Bone marrow smear. 250 by 250 pixels — 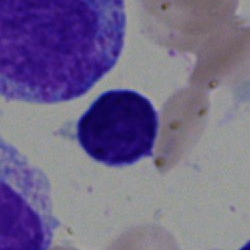Q: What is shown here?
A: Lymphocyte.